Bone marrow smear: 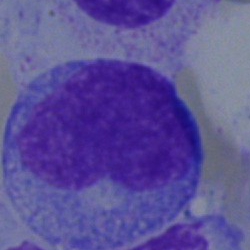The morphological class is monocyte.